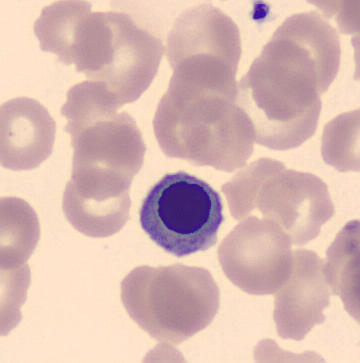
Impression — erythroblast.